Single-cell crop; bone marrow smear; 40× oil immersion:
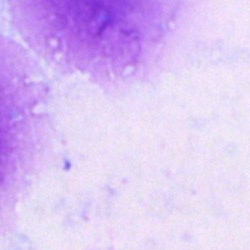 Specimen: bone marrow aspirate smear.
Cell: artifact.